Bone marrow aspirate smear — 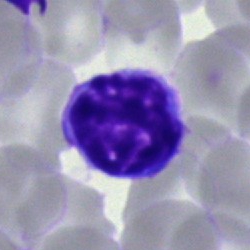The cell shown is a lymphocyte.